Bone marrow smear; 250 by 250 pixels; 40× objective, oil immersion
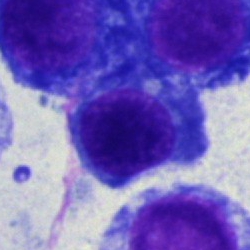
A nucleated red blood cell.